Peripheral blood smear; single-cell crop.
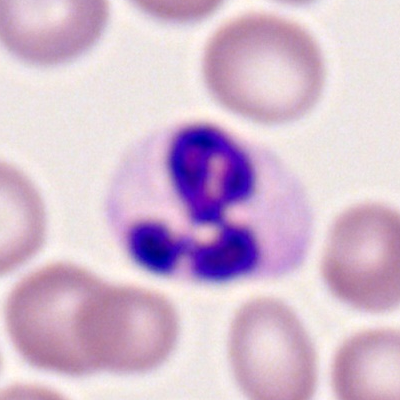

Q: What type of cell is this?
A: This is a polymorphonuclear neutrophil.